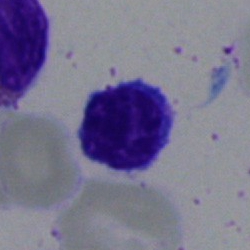
Classification — lymphocyte.